250×250 px; bone marrow aspirate smear
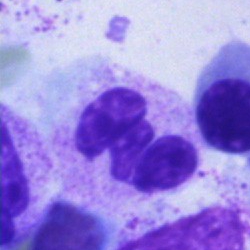Cell type — neutrophil (segmented).